Bone marrow smear — 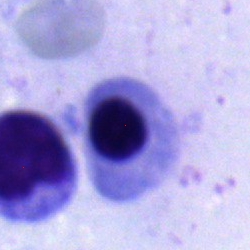Impression → nucleated red blood cell.